Bone marrow smear — 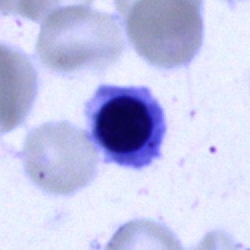{"cell_type": "erythroblast", "lineage": "erythroid"}